Bone marrow aspirate smear — 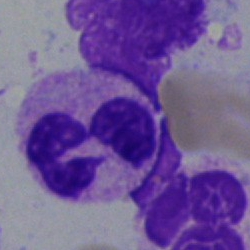

Polymorphonuclear neutrophil.